MGG-stained; bone marrow smear
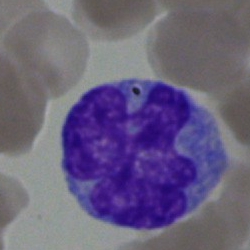A monocyte.